Pappenheim-stained. Bone marrow aspirate smear
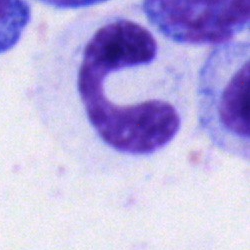

Q: Which cell type is shown here?
A: This is a neutrophil (band).